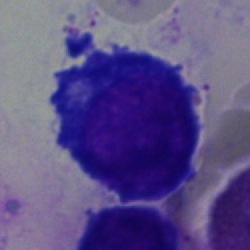

Specimen: bone marrow smear.
Classification: pronormoblast.
Lineage: erythroid.